Bone marrow smear. 250 by 250 pixels. Cropped around one cell — 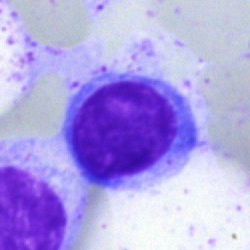
Showing a lymphocyte.